Bone marrow smear. 250×250 px: 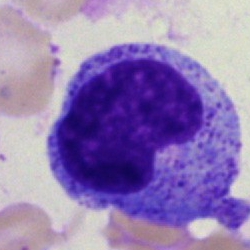 Specimen: bone marrow smear.
Classification: promyelocyte.
Lineage: myeloid.